Bone marrow smear
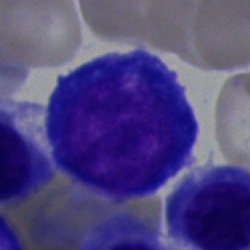
Q: Identify the cell.
A: Nucleated red blood cell.